Romanowsky-stained. Cell of interest centered in the field. Peripheral blood smear: 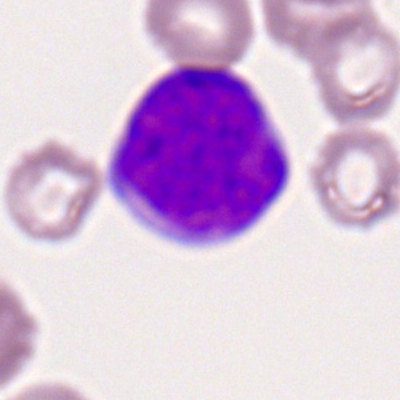Classification = myeloblast.